Bone marrow aspirate smear · 250×250 px.
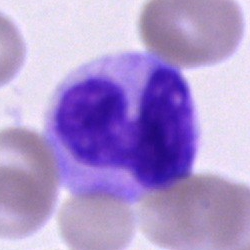 Q: What is the morphological classification of this cell?
A: It is a stab cell.